Brightfield microscopy, 40× oil immersion · bone marrow smear · cell of interest centered in the field
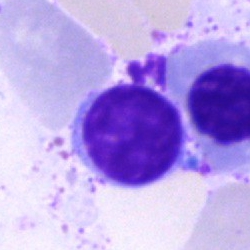 Q: What is the morphological classification of this cell?
A: A lymphocyte.